Bone marrow aspirate smear:
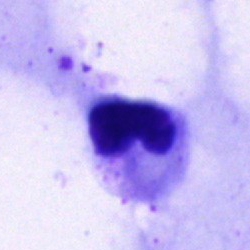
{"cell_type": "polymorphonuclear neutrophil"}